Peripheral blood film.
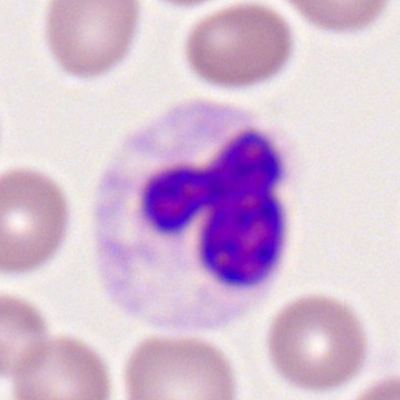
Morphology → neutrophil (segmented).